Bone marrow smear · cell of interest centered in the field:
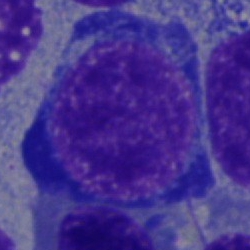
Nucleated red cell.